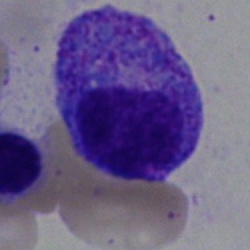
Specimen: bone marrow smear.
Cell type: progranulocyte.
Lineage: myeloid.